Bone marrow aspirate smear · 250×250 · field centered on one cell
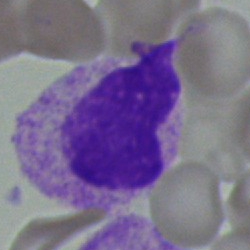Cell type: myelocyte.